40× oil immersion · bone marrow smear · Pappenheim-stained: 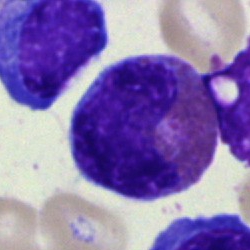
Q: What is the morphological classification of this cell?
A: This is an eosinophil.